Peripheral blood film:
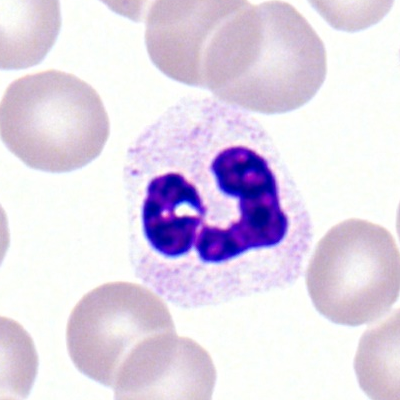
Cell at the center identified as a neutrophil (segmented).